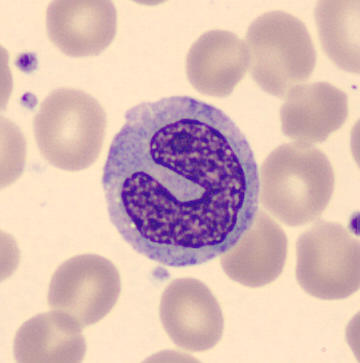

Cell — monocyte.

Peripheral blood smear · CellaVision DM96.